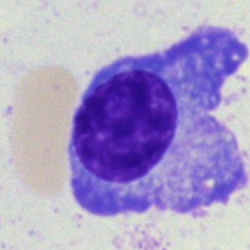

Classification = plasma cell.